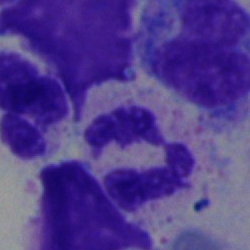{"cell_type": "polymorphonuclear neutrophil", "lineage": "myeloid"}